Bone marrow aspirate smear.
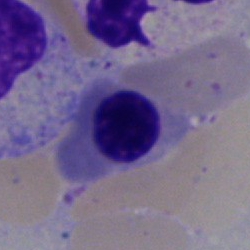Impression → nucleated red blood cell.